May-Grünwald-Giemsa/Pappenheim stain · bone marrow smear · single-cell crop.
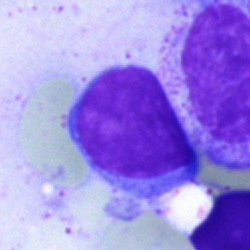
The cell is lymphocyte.